Cropped around one cell. Bone marrow aspirate smear
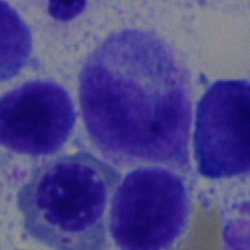 A monocyte.